Field centered on one cell; 250 by 250 pixels; bone marrow smear.
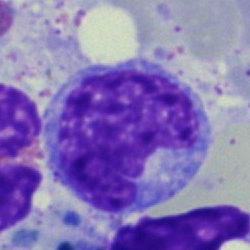

Cell type: monocyte.